Bone marrow aspirate smear.
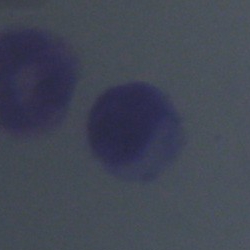Showing an unidentifiable cell.